Romanowsky stain · peripheral blood film — 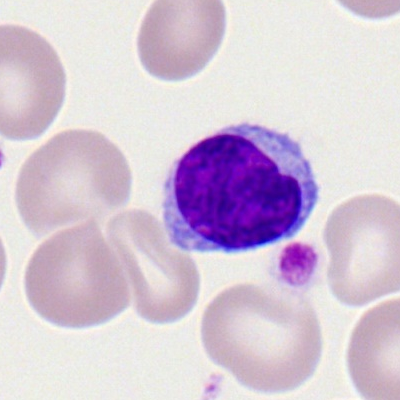Lymphocyte.